Bone marrow smear — 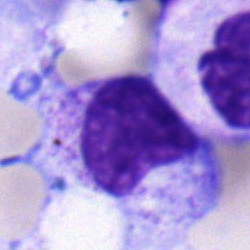Morphological class = metamyelocyte.